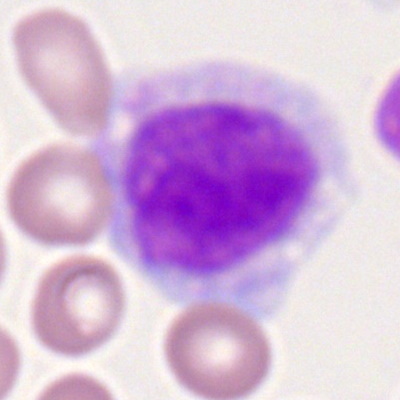

Morphological class — monocyte.